400×400 px; peripheral blood smear.
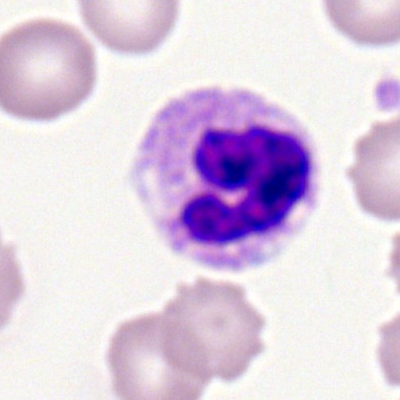

Impression — polymorphonuclear neutrophil.